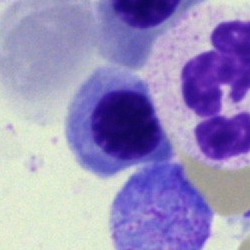Cell type = nucleated red cell.